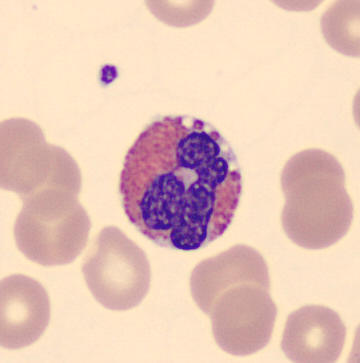 Image: Single-cell crop · May Grünwald-Giemsa stain · peripheral blood film.
Eosinophil.